Bone marrow aspirate smear.
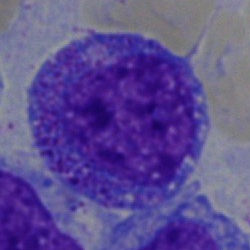 Morphological class — promyelocyte.